40× objective, oil immersion; bone marrow aspirate smear.
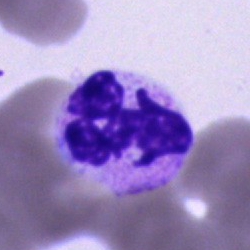
Cell type: polymorphonuclear neutrophil.